Bone marrow aspirate smear.
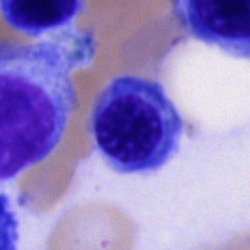Specimen: bone marrow smear.
Classification: normoblast.